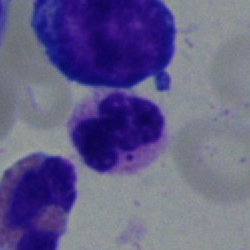Cell at the center identified as a segmented neutrophil.